Bone marrow aspirate smear — 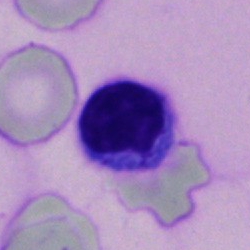

Q: What is the morphological classification of this cell?
A: Lymphocyte.